Bone marrow aspirate smear. Field centered on one cell: 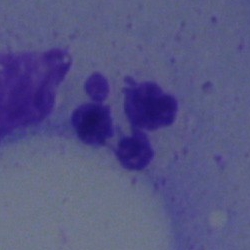
A polymorphonuclear neutrophil.